Bone marrow smear · brightfield, 40× oil-immersion objective: 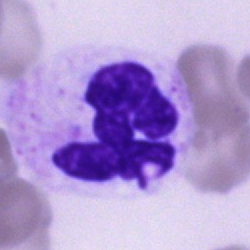
Classification: segmented neutrophil.